Bone marrow aspirate smear:
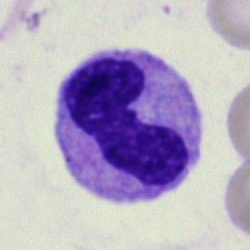

Impression — band-form neutrophil.